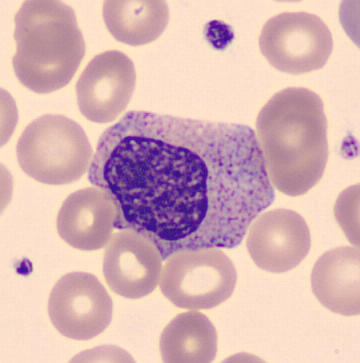
Specimen: peripheral blood film.
Morphological class: myelocyte.
Lineage: myeloid.